250 by 250 pixels; bone marrow smear: 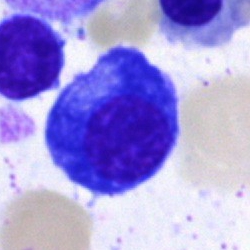 A plasma cell.